MGG-stained · bone marrow smear: 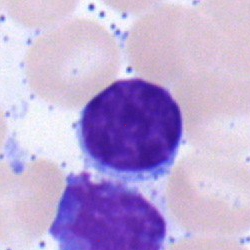
Impression → lymphocyte.